Image size 250×250. Bone marrow smear: 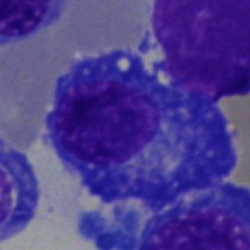 Cell at the center identified as a plasmacyte.